Bone marrow smear: 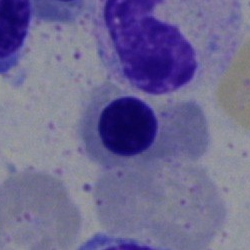

Morphology — erythroblast.